Bone marrow smear. May-Grünwald-Giemsa stain — 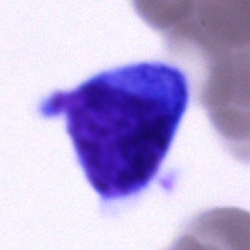

Morphology consistent with a blast cell.